Field centered on one cell · bone marrow aspirate smear — 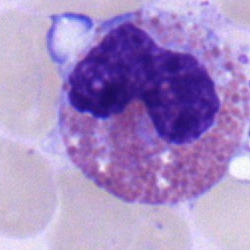Eosinophilic granulocyte.